Peripheral blood smear. Romanowsky-stained.
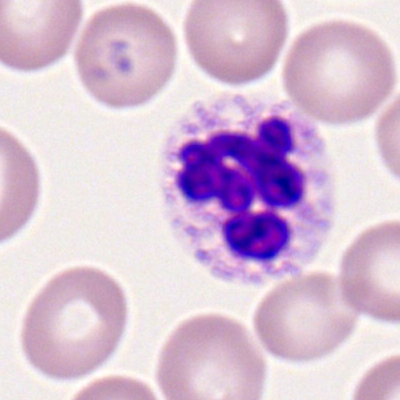

Morphology consistent with a polymorphonuclear neutrophil.